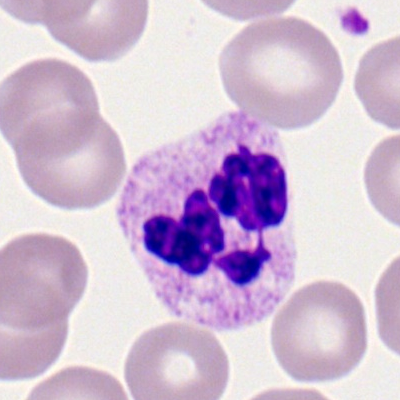 Specimen: peripheral blood smear.
Classification: neutrophil (segmented).
Lineage: myeloid.